Field centered on one cell · bone marrow aspirate smear: 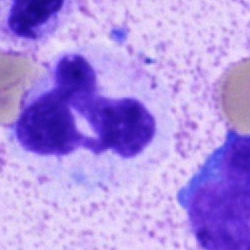 Q: What type of cell is this?
A: A neutrophil (segmented).